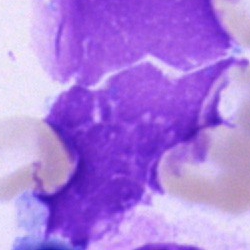

Artefact.